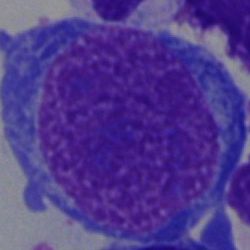Impression → proerythroblast.